Bone marrow smear · cropped around one cell: 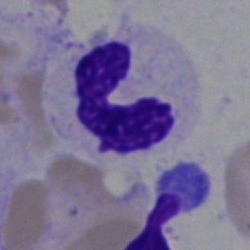Q: Which cell type is shown here?
A: It is a polymorphonuclear neutrophil.